Bone marrow aspirate smear; Pappenheim-stained
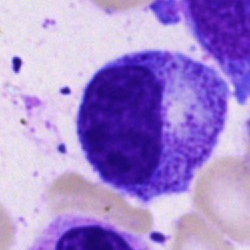 Morphology — myelocyte.